Romanowsky-stained; peripheral blood smear — 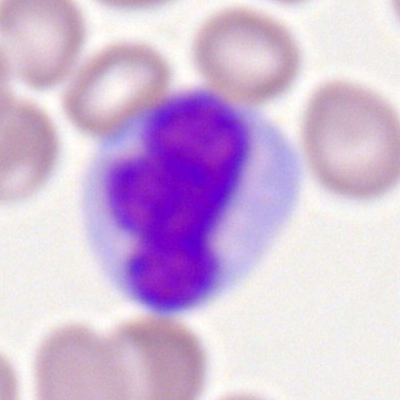Showing a monocyte.